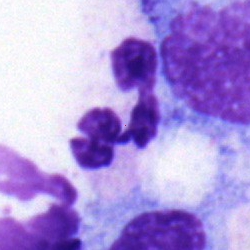

Specimen: bone marrow smear.
Classification: polymorphonuclear neutrophil.
Lineage: myeloid.